Bone marrow smear — 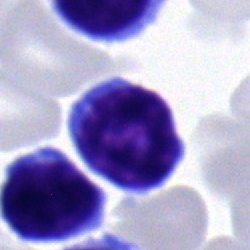Classification = lymphocyte.